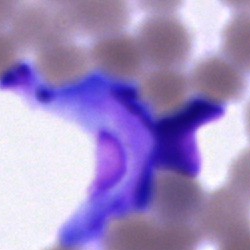

The cell is artifact.